Bone marrow smear
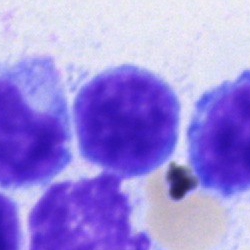 Cell at the center identified as a lymphocyte.